Bone marrow aspirate smear:
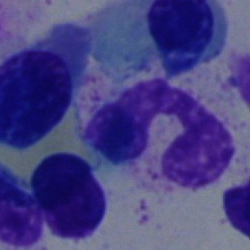 The cell shown is a segmented neutrophil.